Peripheral blood smear · Romanowsky stain.
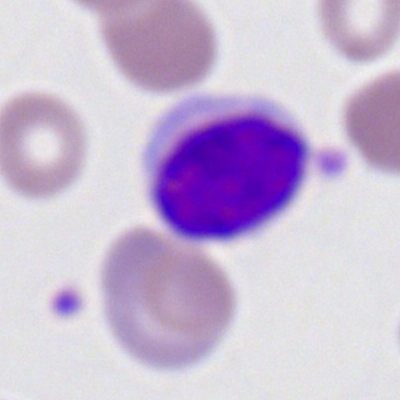

Lymphocyte.